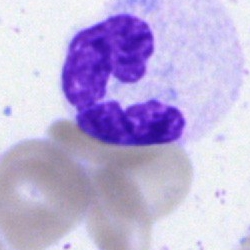

The cell shown is a polymorphonuclear neutrophil.